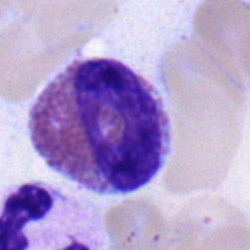 Q: Identify the cell.
A: It is an eosinophil.